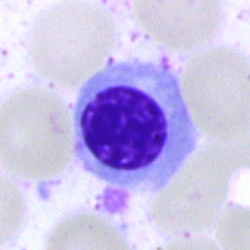
The classification is normoblast.